Bone marrow smear.
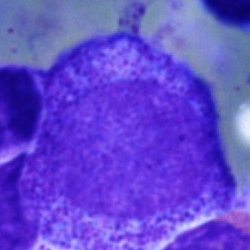 {"cell_type": "progranulocyte"}